Bone marrow aspirate smear: 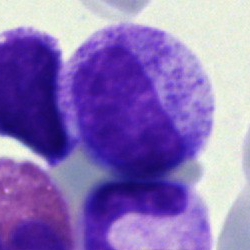
Morphology consistent with a myelocyte.